Bone marrow smear:
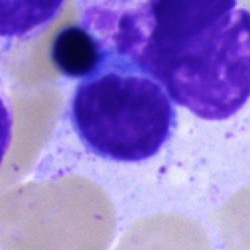The cell shown is a lymphocyte.